100× oil immersion, 14.14 px/µm · peripheral blood film · 400 by 400 pixels:
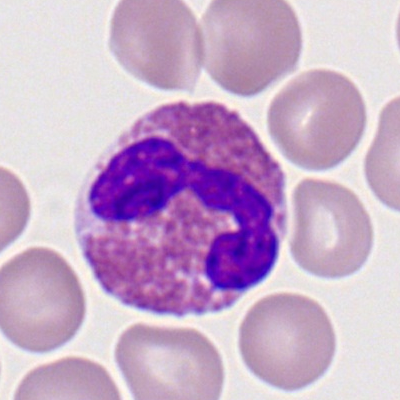The cell shown is an eosinophilic granulocyte.